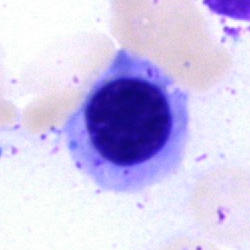

Impression — nucleated red blood cell.